Bone marrow smear. 250×250 px
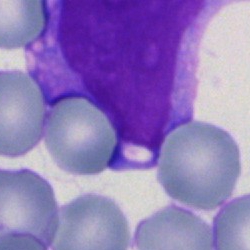Morphology consistent with a blast.